Bone marrow aspirate smear
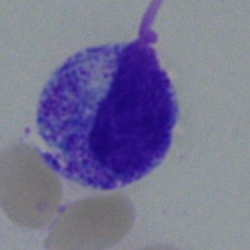Showing a myelocyte.